Bone marrow smear:
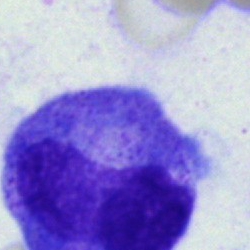
Promyelocyte.